Bone marrow aspirate smear. 40× objective, oil immersion
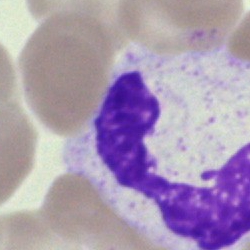

A stab cell.